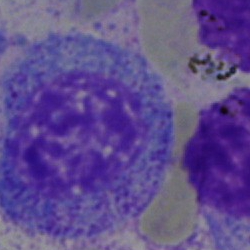 Cell type — promyelocyte.